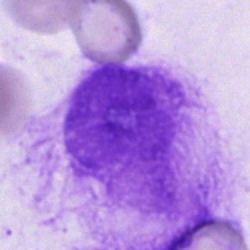

Cell: artifact.